Cropped around one cell. Brightfield microscopy, 40× oil immersion. Bone marrow aspirate smear
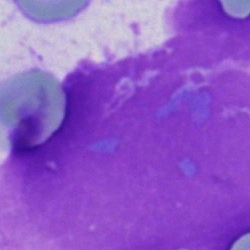 The cell type is artifact.